Pappenheim-stained · bone marrow aspirate smear · brightfield microscopy, 40× oil immersion
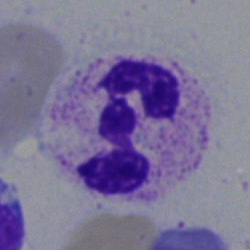Cell at the center identified as a segmented neutrophil.